Bone marrow aspirate smear. MGG-stained. Cell of interest centered in the field: 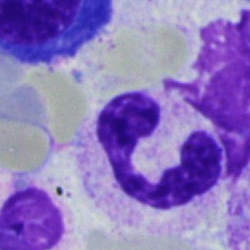Cell at the center identified as a polymorphonuclear neutrophil.